Bone marrow aspirate smear:
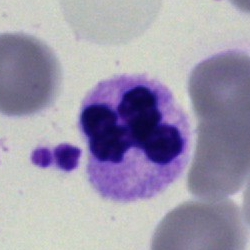 A polymorphonuclear neutrophil.